Single-cell crop; bone marrow aspirate smear.
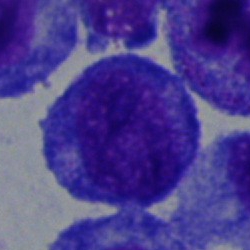

Morphology consistent with a progranulocyte.